Bone marrow aspirate smear; 40× objective, oil immersion — 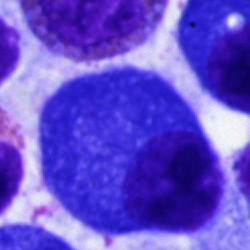 Specimen: bone marrow aspirate smear.
Cell type: plasma cell.